Peripheral blood film — 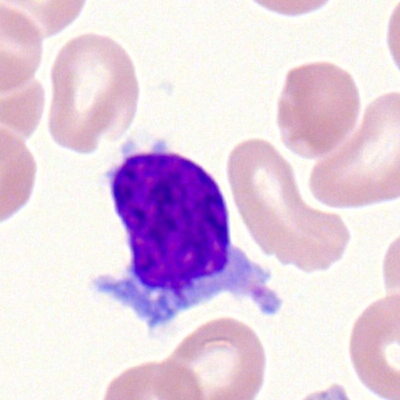
A lymphocyte.